Cropped around one cell; bone marrow smear; 40× objective, oil immersion
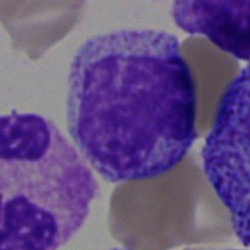
Cell type — metamyelocyte.